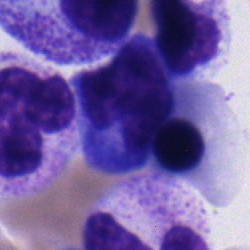
The classification is monocyte.